Peripheral blood film
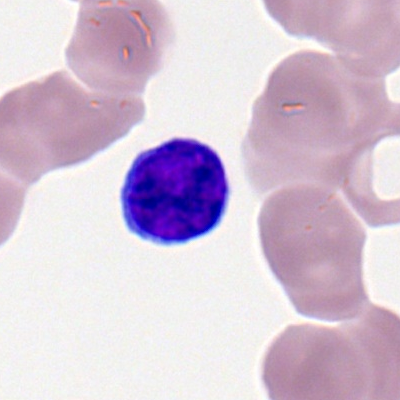Classification = lymphocyte.